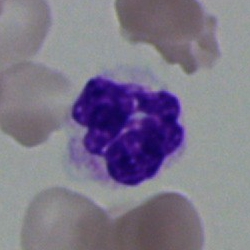 Cell at the center identified as a neutrophil (segmented).